May-Grünwald-Giemsa/Pappenheim stain · cropped around one cell · bone marrow aspirate smear
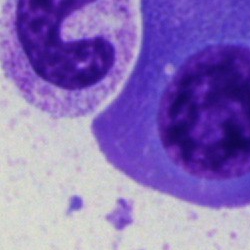 This is a plasmacyte.